250×250; bone marrow smear
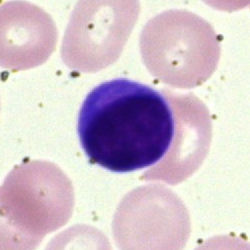 The cell is lymphocyte.